Bone marrow aspirate smear.
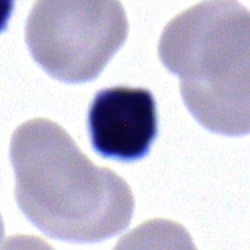

Morphological class = lymphocyte.